Bone marrow aspirate smear: 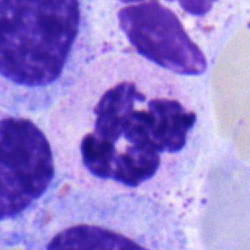The cell shown is a polymorphonuclear neutrophil.